Peripheral blood smear:
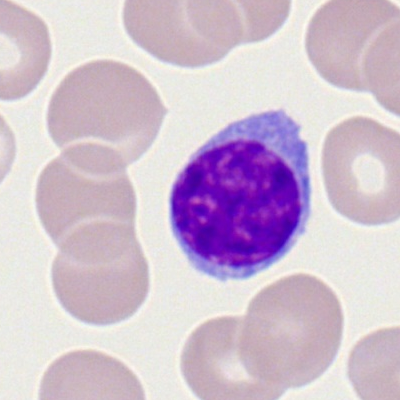

Q: What type of cell is this?
A: It is a typical lymphocyte.